May-Grünwald-Giemsa stain; bone marrow smear; single-cell crop — 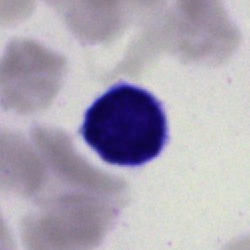 Morphological class — lymphocyte.